Cell of interest centered in the field · bone marrow smear
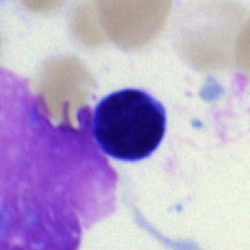
A lymphocyte.